Bone marrow aspirate smear:
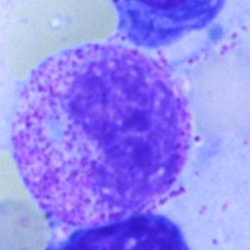Cell = metamyelocyte.